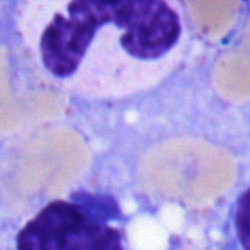
Specimen: bone marrow smear.
Classification: polymorphonuclear neutrophil.
Lineage: myeloid.